Bone marrow aspirate smear:
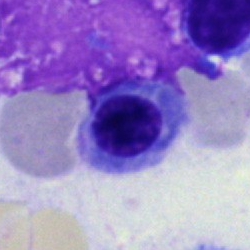

Specimen: bone marrow aspirate smear.
Cell: nucleated red blood cell.